Bone marrow smear · 40× objective, oil immersion
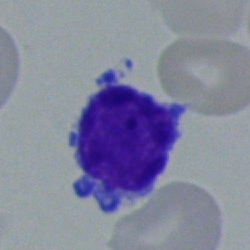

Classification: lymphocyte.